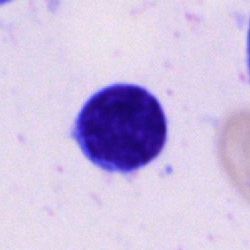Cell at the center identified as a lymphocyte.